Pappenheim-stained; bone marrow aspirate smear; brightfield, 40× oil-immersion objective.
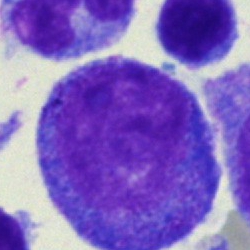 Showing a promyelocyte.